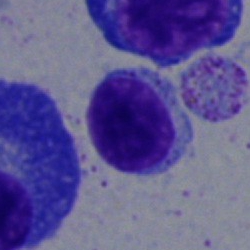
Showing a lymphocyte.